Bone marrow smear.
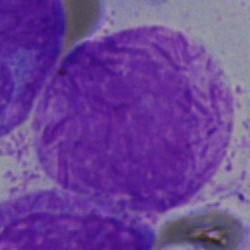 Classification — cell with bundled Auer rods.